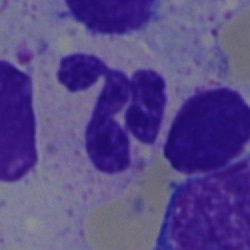 Q: What is the morphological classification of this cell?
A: Polymorphonuclear neutrophil.